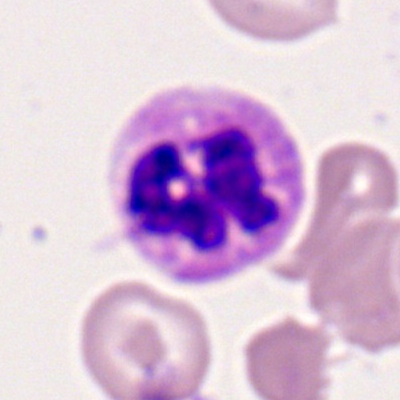This is a segmented neutrophil.